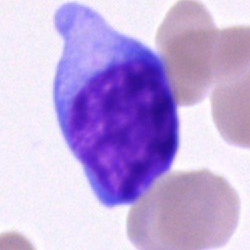

Classification: blast cell.